100× oil immersion, 14.14 px/µm; peripheral blood film:
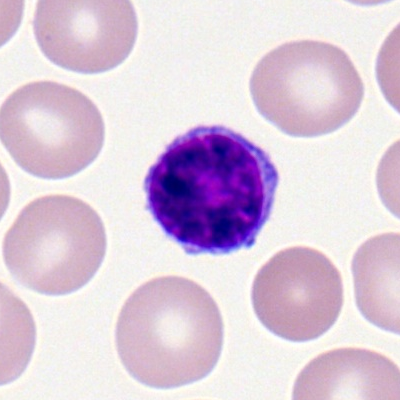
A lymphocyte.